Bone marrow smear. Cropped around one cell:
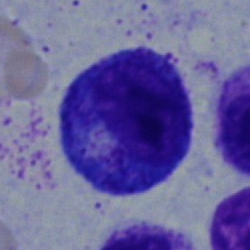
Cell type: progranulocyte.